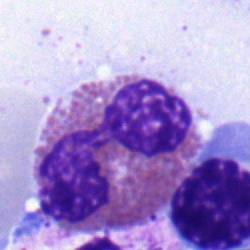
Bone marrow aspirate smear, cell at the center — eosinophilic granulocyte.